Bone marrow aspirate smear: 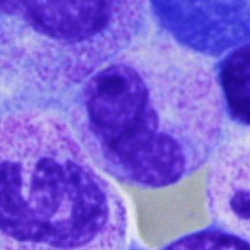 Specimen: bone marrow aspirate smear.
Morphological class: band neutrophil.
Lineage: myeloid.